Image size 250×250; 40× oil immersion; bone marrow smear: 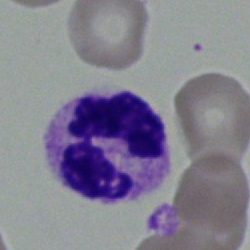Cell type: neutrophil (segmented).